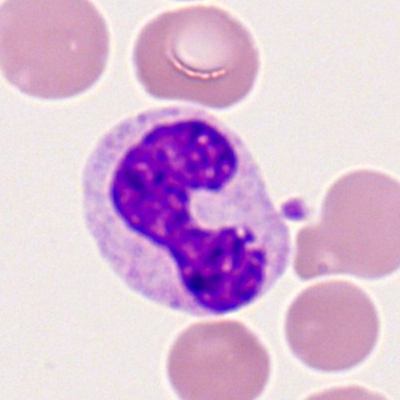 {"cell_type": "polymorphonuclear neutrophil", "lineage": "myeloid"}